Cropped around one cell · bone marrow smear: 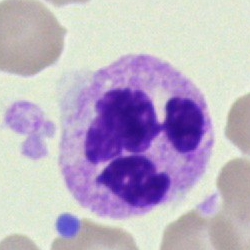 Cell at the center identified as a neutrophil (segmented).